Field centered on one cell; bone marrow smear; 250 by 250 pixels — 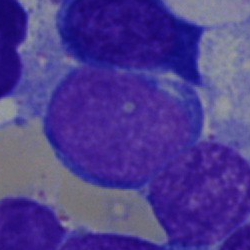Morphology — lymphocyte.